Bone marrow aspirate smear
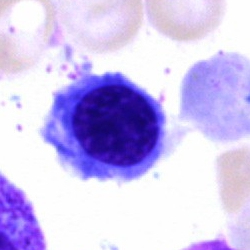Morphological class = normoblast.